Bone marrow aspirate smear: 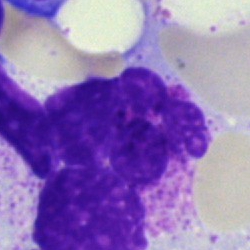This is an artifact.